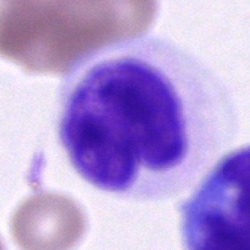The classification is unidentifiable cell.